Bone marrow smear
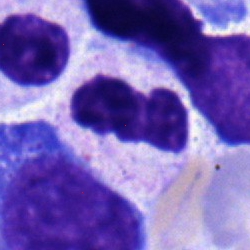

Cell — polymorphonuclear neutrophil.